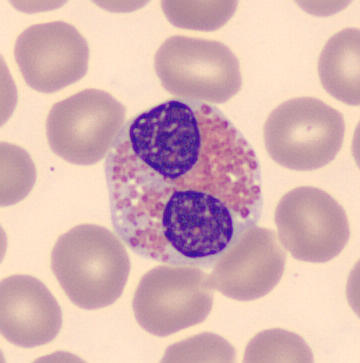
An eosinophilic granulocyte.
CellaVision DM96 digital cell image. Peripheral blood smear.